Peripheral blood film; cell of interest centered in the field; 360 by 363 pixels:
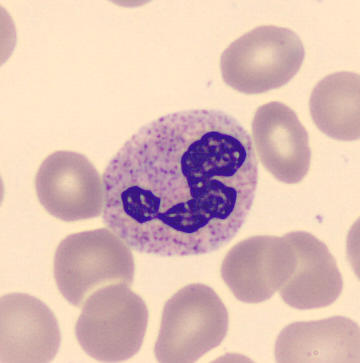
Impression — neutrophil (segmented).